Bone marrow smear; 250×250 — 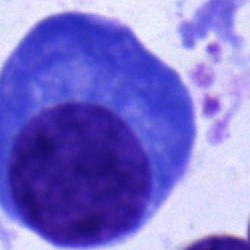

Q: Identify the cell.
A: This is a plasma cell.